Single-cell crop; bone marrow smear
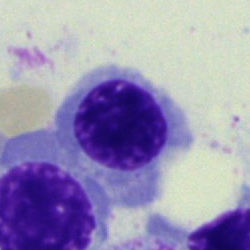

The cell type is erythroblast.